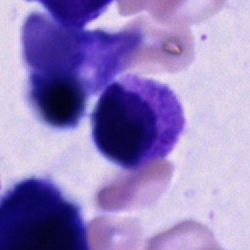
Impression → unidentifiable cell.